May-Grünwald-Giemsa stain; bone marrow aspirate smear; cell of interest centered in the field
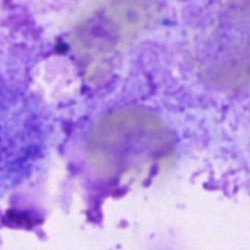This is an artefact.